Bone marrow smear: 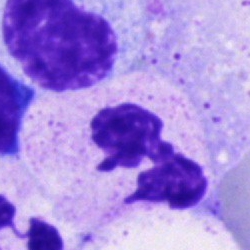

Specimen: bone marrow smear.
Cell type: polymorphonuclear neutrophil.